Brightfield microscopy, 40× oil immersion · May-Grünwald-Giemsa/Pappenheim stain · bone marrow aspirate smear.
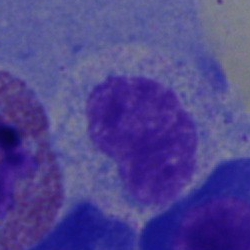
Classification: metamyelocyte.